Bone marrow aspirate smear: 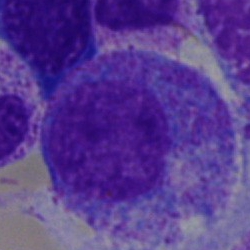 Morphological class — progranulocyte.